Bone marrow aspirate smear:
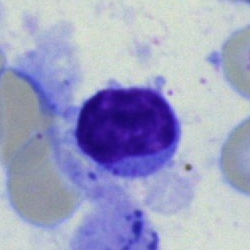Q: What is shown here?
A: A lymphocyte.